MGG-stained. Bone marrow smear.
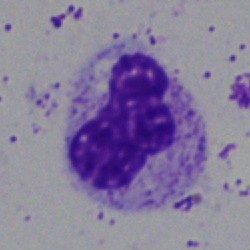 Cell type — segmented neutrophil.